Bone marrow smear; field centered on one cell; 40× oil immersion
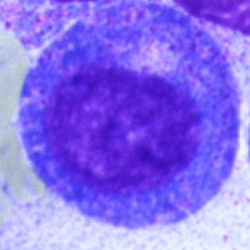This is a progranulocyte.